Bone marrow smear:
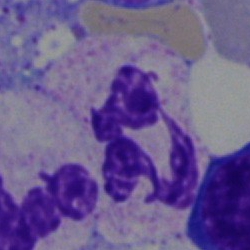

Cell at the center identified as a polymorphonuclear neutrophil.